Bone marrow aspirate smear; 250×250:
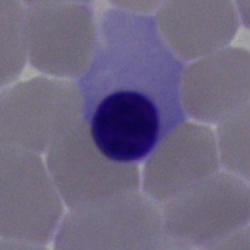
The cell is nucleated red cell.